Bone marrow aspirate smear
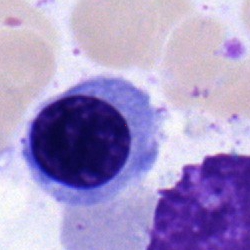

Specimen: bone marrow smear.
Cell: nucleated red blood cell.
Lineage: erythroid.